Bone marrow smear · May-Grünwald-Giemsa stain · brightfield microscopy, 40× oil immersion.
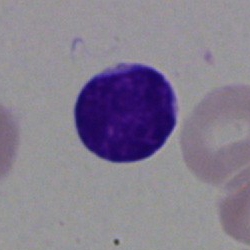
Morphology — blast cell.